40× objective, oil immersion; 250×250; bone marrow smear — 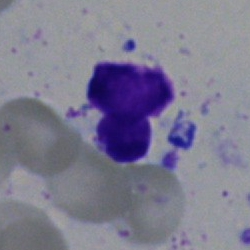
Cell: artefact.